Cropped around one cell. Bone marrow aspirate smear. 250×250
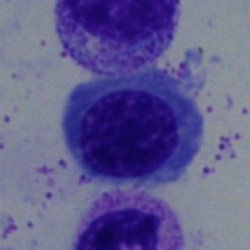

Specimen: bone marrow smear.
Classification: normoblast.
Lineage: erythroid.